Bone marrow aspirate smear; brightfield microscopy, 40× oil immersion — 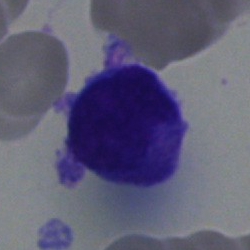 Showing a blast.